40× objective, oil immersion; bone marrow aspirate smear.
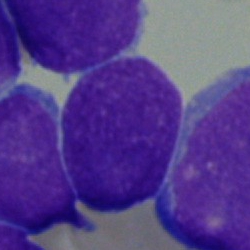Cell = blast.